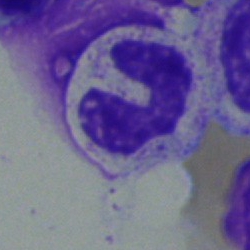 Q: Identify the cell.
A: A band neutrophil.